Bone marrow aspirate smear; 40× oil immersion:
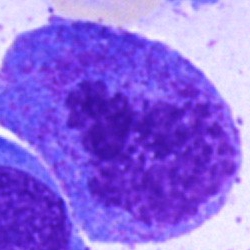
Q: Which cell type is shown here?
A: Progranulocyte.